Brightfield microscopy, 40× oil immersion. Bone marrow smear — 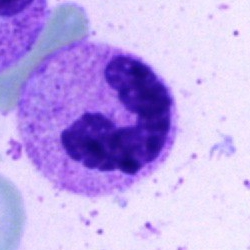 The morphological class is polymorphonuclear neutrophil.